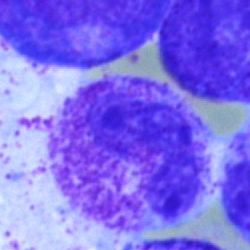 Specimen: bone marrow smear.
Cell type: neutrophil (segmented).